Bone marrow aspirate smear · 250 by 250 pixels.
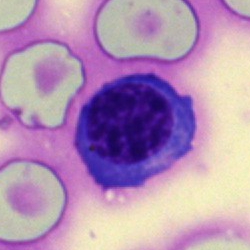 Specimen: bone marrow aspirate smear.
Cell type: nucleated red cell.